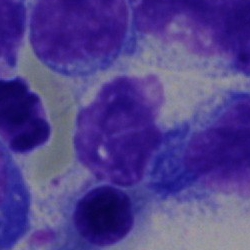

Q: What is shown here?
A: Artifact.